250×250 px · brightfield, 40× oil-immersion objective · bone marrow smear.
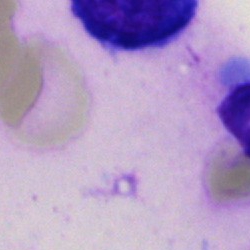

The cell shown is an artifact.